MGG-stained; bone marrow aspirate smear
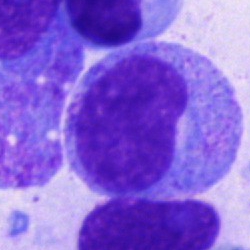
{"cell_type": "progranulocyte"}